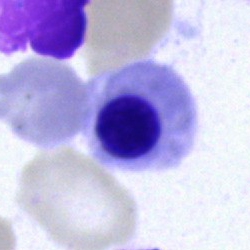Showing a nucleated red cell.